Pappenheim-stained. Bone marrow aspirate smear
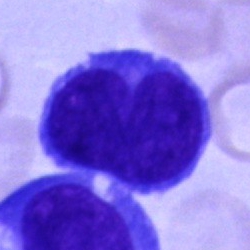

Morphology consistent with a blast.